Bone marrow smear · brightfield microscopy, 40× oil immersion: 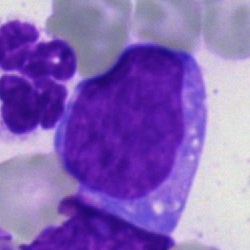Cell type: blast cell.